Bone marrow aspirate smear — 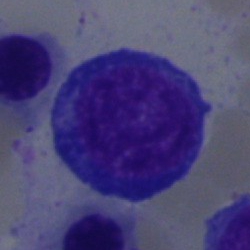

Q: Identify the cell.
A: This is a normoblast.